Bone marrow aspirate smear
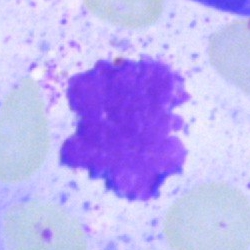Morphology — artifact.